Bone marrow aspirate smear — 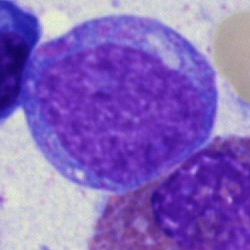 A promyelocyte.